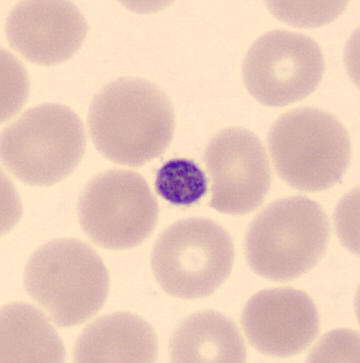 Peripheral blood smear.
Q: What is shown here?
A: It is a thrombocyte.